Single-cell crop; peripheral blood film; Romanowsky-type stain:
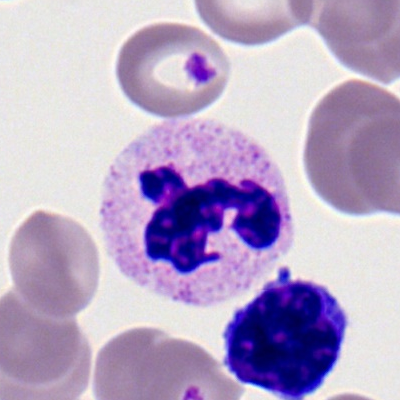

Q: Which cell type is shown here?
A: This is a segmented neutrophil.